Bone marrow smear:
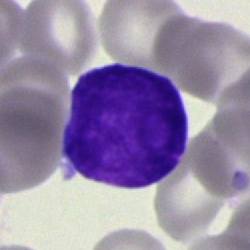The cell shown is a blast.